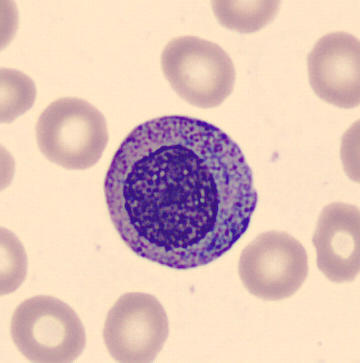

Image: Peripheral blood smear; May Grünwald-Giemsa stain. Morphology consistent with a myelocyte.